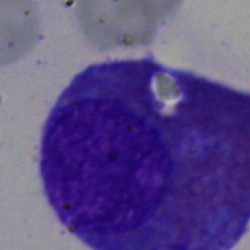 Classification: eosinophilic granulocyte.